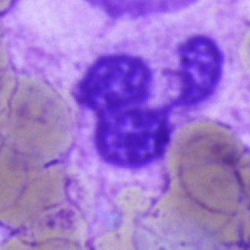 Q: Identify the cell.
A: Neutrophil (segmented).